Single-cell crop; bone marrow aspirate smear: 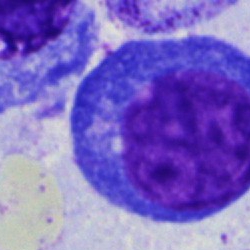
Q: What is the morphological classification of this cell?
A: Pronormoblast.